Bone marrow aspirate smear. Cell of interest centered in the field. 250×250.
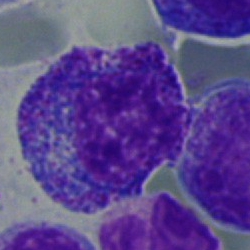

Impression — promyelocyte.